Bone marrow smear.
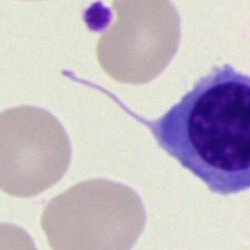 {"cell_type": "unidentifiable cell"}